Bone marrow smear. May-Grünwald-Giemsa stain:
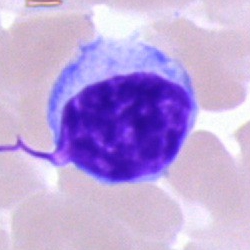
Morphology → lymphocyte.